40× objective, oil immersion · May-Grünwald-Giemsa/Pappenheim stain · bone marrow smear: 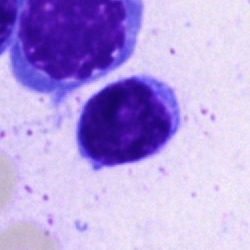
Q: Which cell type is shown here?
A: This is a lymphocyte.